Bone marrow smear: 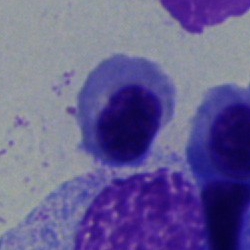

Q: What is the morphological classification of this cell?
A: It is an erythroblast.